Bone marrow aspirate smear — 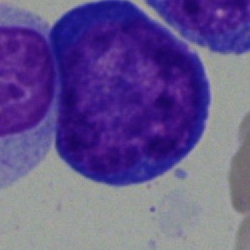Morphology consistent with a blast cell.